Peripheral blood smear: 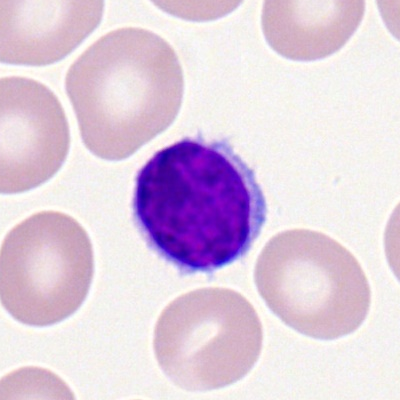Cell type = lymphocyte.